Bone marrow smear. MGG-stained. Cropped around one cell:
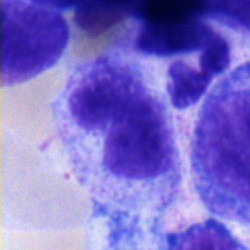

Q: What is the morphological classification of this cell?
A: It is a myelocyte.